Bone marrow smear.
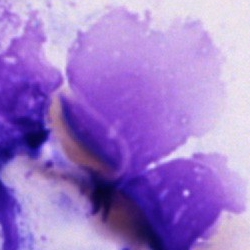Morphology — artefact.